Bone marrow aspirate smear:
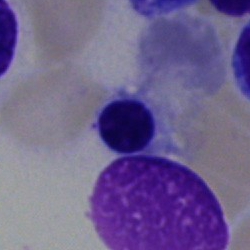 Specimen: bone marrow aspirate smear.
Morphological class: nucleated red cell.
Lineage: erythroid.